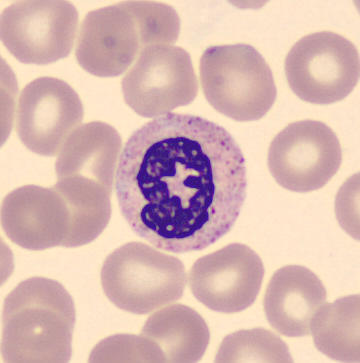

A polymorphonuclear neutrophil.